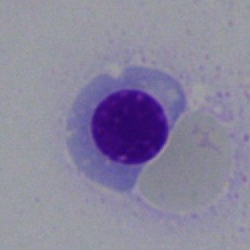
Specimen: bone marrow smear.
Morphological class: nucleated red blood cell.
Lineage: erythroid.